Bone marrow aspirate smear:
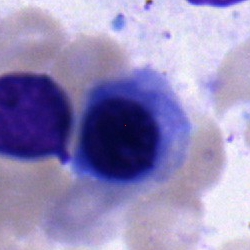Cell = nucleated red cell.